Bone marrow aspirate smear. May-Grünwald-Giemsa/Pappenheim stain.
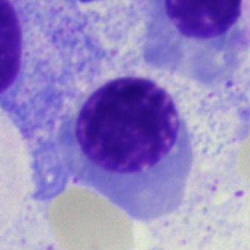Showing a nucleated red cell.